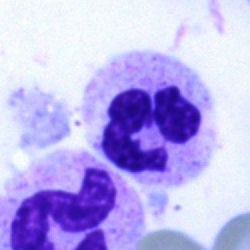Cell — segmented neutrophil.